Bone marrow aspirate smear.
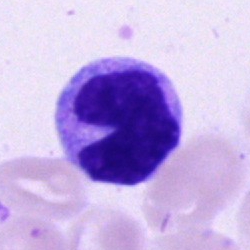 {"cell_type": "monocyte"}